Bone marrow aspirate smear — 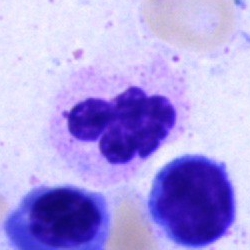

Morphology → neutrophil (segmented).